Pappenheim-stained · bone marrow smear
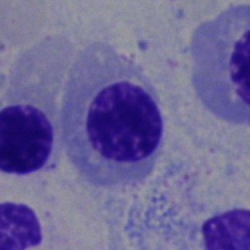
Q: Which cell type is shown here?
A: Erythroblast.